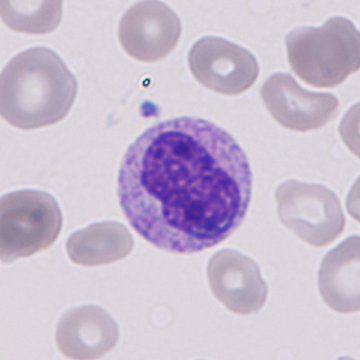 Q: What is this?
A: A granulocyte precursor.